Bone marrow aspirate smear — 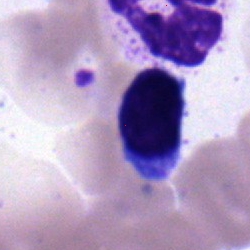{"cell_type": "lymphocyte", "lineage": "lymphoid"}